Bone marrow aspirate smear
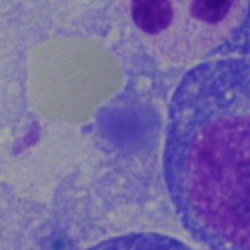

Morphology consistent with a blast.